Bone marrow smear — 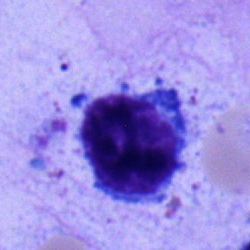A lymphocyte.